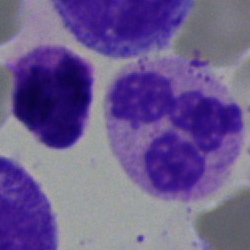 Classification = segmented neutrophil.